Image size 250×250; brightfield microscopy, 40× oil immersion; bone marrow smear — 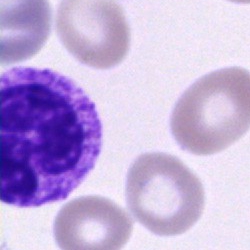
Showing a neutrophil (segmented).